Bone marrow smear: 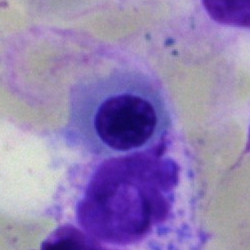

Specimen: bone marrow smear.
Cell type: normoblast.